Bone marrow aspirate smear.
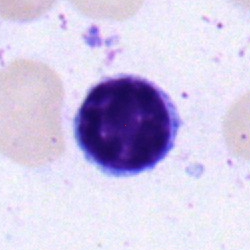 Q: What type of cell is this?
A: Lymphocyte.